Bone marrow smear
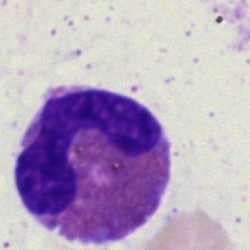Eosinophil.